Pappenheim-stained. Bone marrow smear:
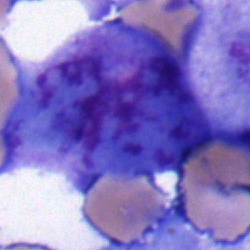 Impression — blast cell.